Peripheral blood smear; single-cell crop; 100× oil immersion, 14.14 px/µm.
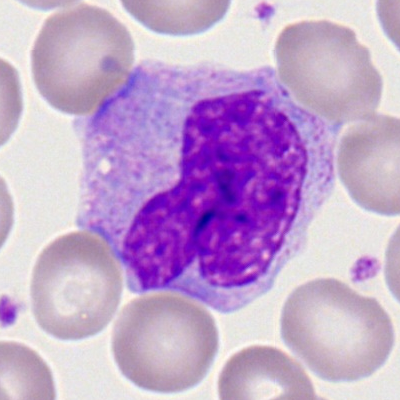 The classification is monocyte.